MGG-stained · cropped around one cell · bone marrow aspirate smear: 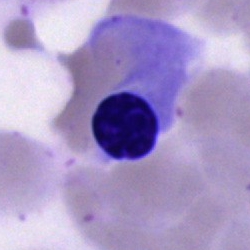 Showing a nucleated red blood cell.